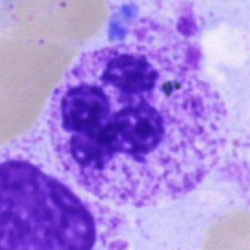

The classification is polymorphonuclear neutrophil.